Bone marrow smear.
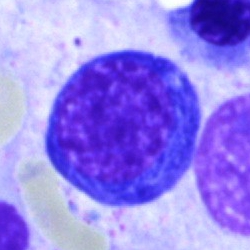 Morphological class = nucleated red blood cell.